Peripheral blood film
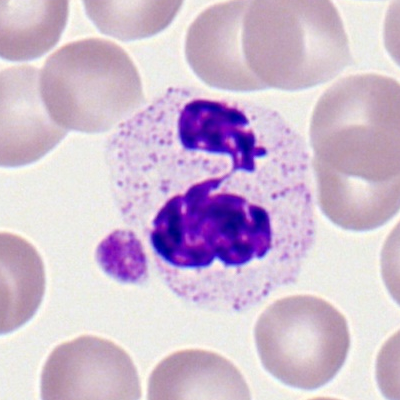

Cell type — polymorphonuclear neutrophil.